Bone marrow smear: 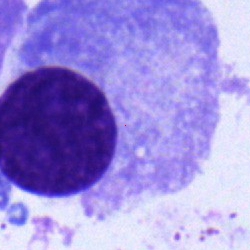

Q: What is shown here?
A: A plasma cell.